40× objective, oil immersion · single-cell crop · bone marrow aspirate smear: 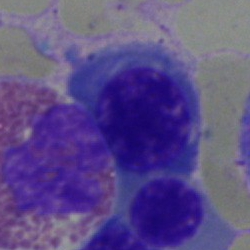 {"cell_type": "normoblast", "lineage": "erythroid"}